Bone marrow smear:
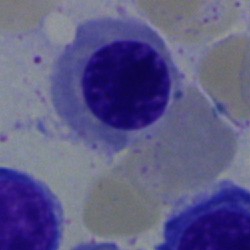

Morphology — erythroblast.